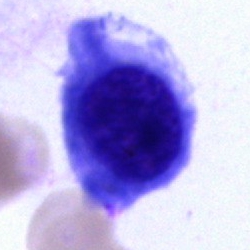
Q: What type of cell is this?
A: It is an erythroblast.